Bone marrow smear · cell of interest centered in the field — 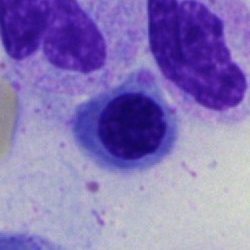

Morphology consistent with an erythroblast.